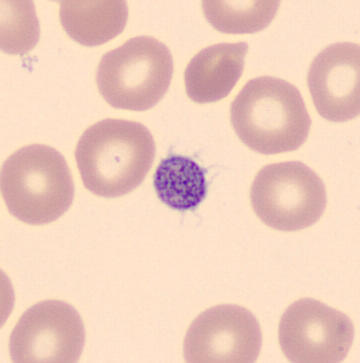
Peripheral blood film · MGG-stained.

Cell type = platelet (thrombocyte).